Cell of interest centered in the field · bone marrow smear.
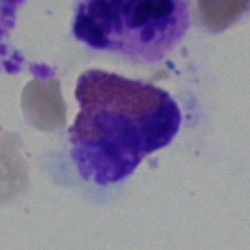Specimen: bone marrow smear.
Cell: eosinophil.
Lineage: myeloid.